40× objective, oil immersion. Bone marrow aspirate smear. Cell of interest centered in the field — 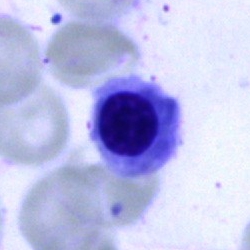

Cell at the center identified as an erythroblast.